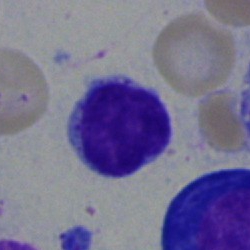The cell type is lymphocyte.